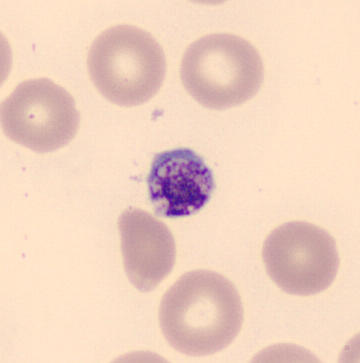 A platelet on a peripheral blood smear.